Bone marrow smear.
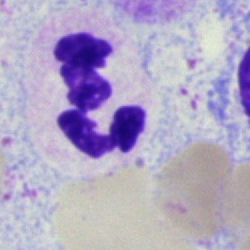{"cell_type": "polymorphonuclear neutrophil"}